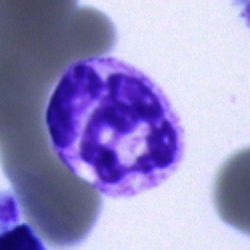Morphological class: segmented neutrophil.